Bone marrow aspirate smear; May-Grünwald-Giemsa stain
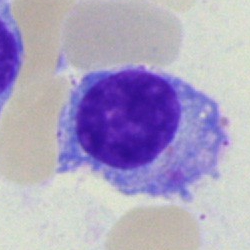Classification: plasmacyte.